Bone marrow aspirate smear.
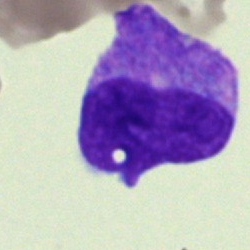 This is a blast cell.